Peripheral blood smear: 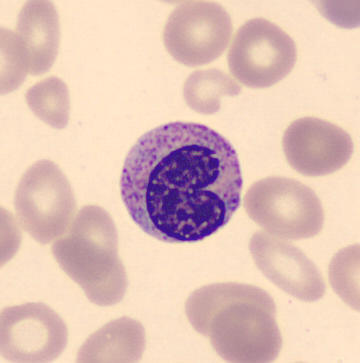
{"cell_type": "metamyelocyte", "lineage": "myeloid"}